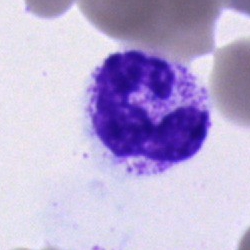

Cell type — segmented neutrophil.